Bone marrow aspirate smear. Brightfield microscopy, 40× oil immersion — 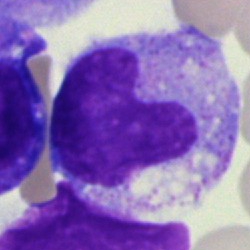 Q: What type of cell is this?
A: This is a monocyte.